250×250 px. Bone marrow aspirate smear
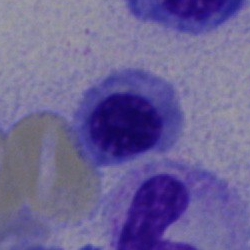 Specimen: bone marrow aspirate smear.
Classification: nucleated red cell.
Lineage: erythroid.